Field centered on one cell · 40× oil immersion · bone marrow aspirate smear:
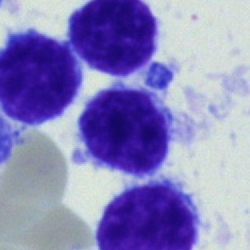
Q: Identify the cell.
A: A lymphocyte.